May-Grünwald-Giemsa stain · 250 by 250 pixels · bone marrow smear:
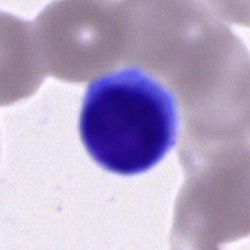The cell is lymphocyte.